Bone marrow aspirate smear. 40× oil immersion
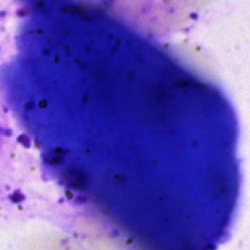The cell shown is an artifact.